Bone marrow aspirate smear. Field centered on one cell — 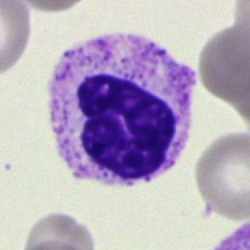Cell at the center identified as a polymorphonuclear neutrophil.